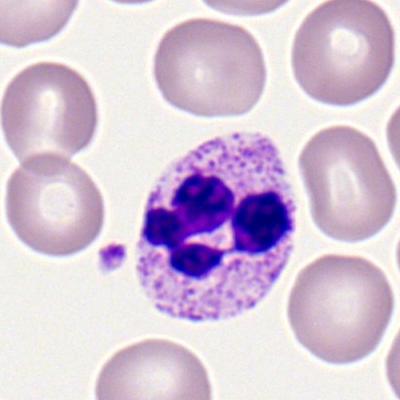Showing a polymorphonuclear neutrophil.